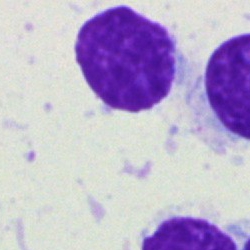
Bone marrow aspirate smear, cell at the center — unidentifiable cell.